Bone marrow smear.
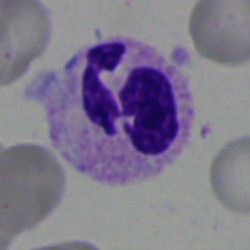

Showing a segmented neutrophil.